Bone marrow smear. Cropped around one cell. May-Grünwald-Giemsa/Pappenheim stain: 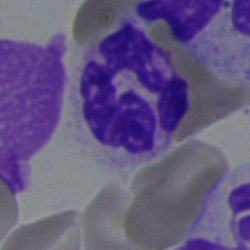 The cell shown is a segmented neutrophil.